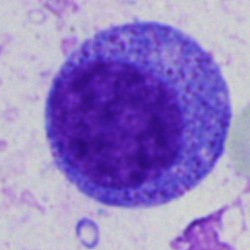
The morphological class is promyelocyte.